Pappenheim-stained · bone marrow aspirate smear.
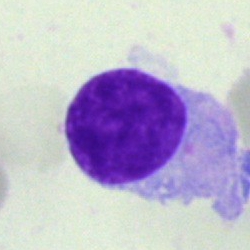
Q: What cell is this?
A: This is a hairy cell.